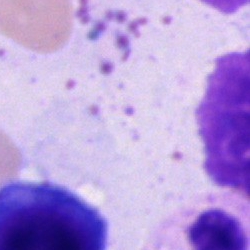

Q: What is shown here?
A: It is an artefact.